Bone marrow aspirate smear. May-Grünwald-Giemsa/Pappenheim stain. 250×250
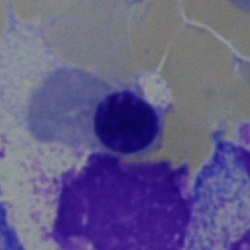

Erythroblast.